Bone marrow smear.
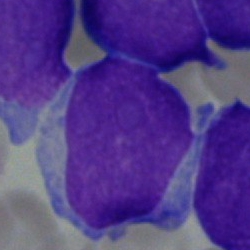 Showing a blast.